Bone marrow aspirate smear
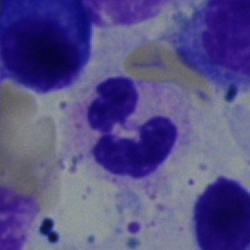 This is a polymorphonuclear neutrophil.